Bone marrow smear. 250×250.
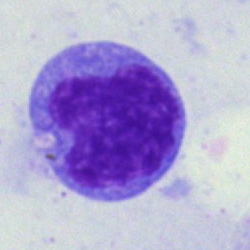Classification — monocyte.